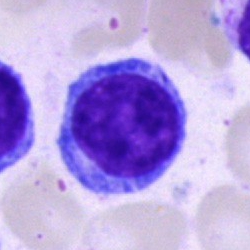

Classification = lymphocyte.